Bone marrow aspirate smear
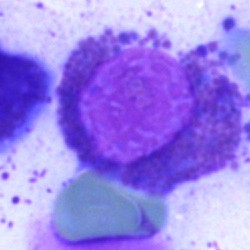Eosinophil.